Bone marrow aspirate smear: 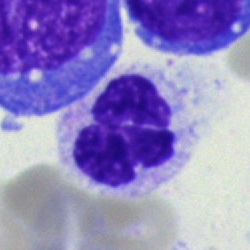
Cell = polymorphonuclear neutrophil.